Cell of interest centered in the field · bone marrow smear · May-Grünwald-Giemsa stain: 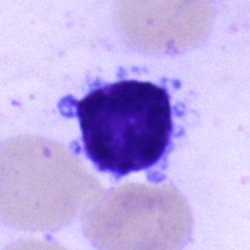

Lymphocyte.